Bone marrow aspirate smear:
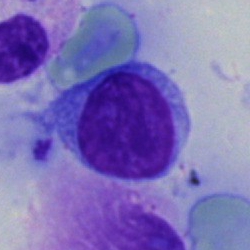 The cell type is lymphocyte.